Bone marrow aspirate smear; 250×250 — 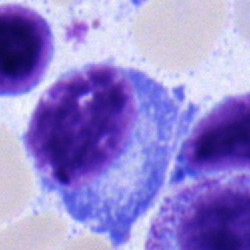
Classification = plasmacyte.